Bone marrow aspirate smear. 250×250 px. Brightfield, 40× oil-immersion objective:
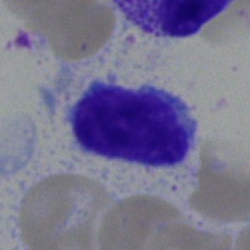Cell — lymphocyte.